Bone marrow aspirate smear.
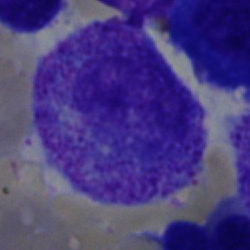
Specimen: bone marrow smear.
Cell: promyelocyte.